Peripheral blood film: 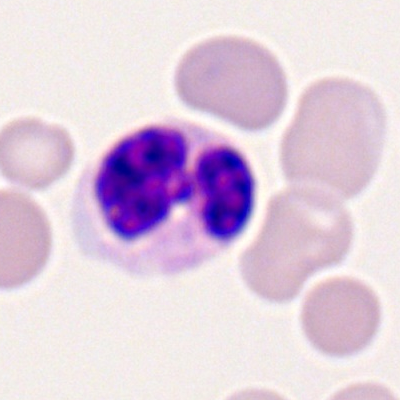
{"cell_type": "segmented neutrophil", "lineage": "myeloid"}